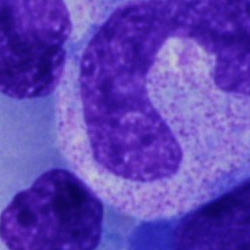Q: What is shown here?
A: A band-form neutrophil.